Peripheral blood film.
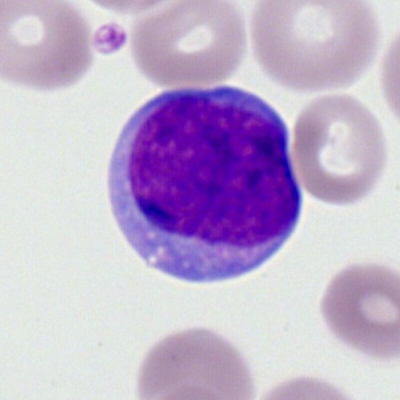

Specimen: peripheral blood smear.
Cell type: myeloblast.